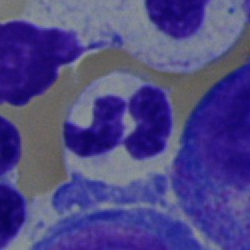

Morphological class — polymorphonuclear neutrophil.